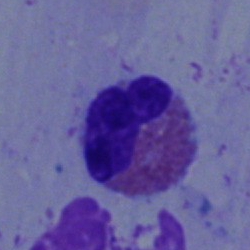

Q: What is shown here?
A: It is an eosinophil.